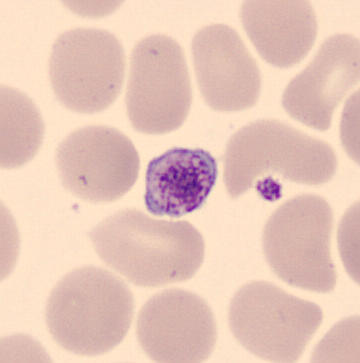Morphological class — platelet.